Bone marrow aspirate smear.
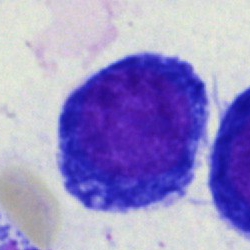The cell shown is a normoblast.